Bone marrow aspirate smear; 250 by 250 pixels: 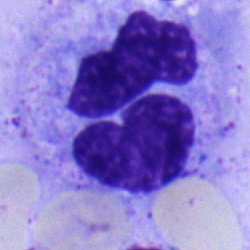
The cell shown is a monocyte.